Bone marrow smear.
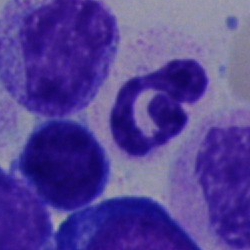 Specimen: bone marrow aspirate smear.
Cell type: neutrophil (segmented).